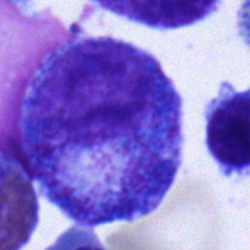
Cell type — progranulocyte.